360×363 px; May-Grünwald-Giemsa-stained; peripheral blood smear
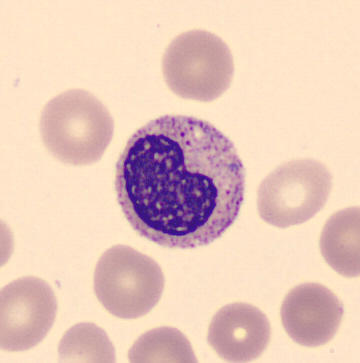
Impression — metamyelocyte.